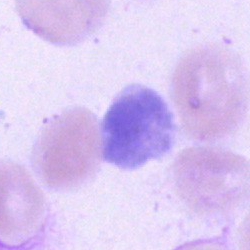

This is an artifact.